Peripheral blood film.
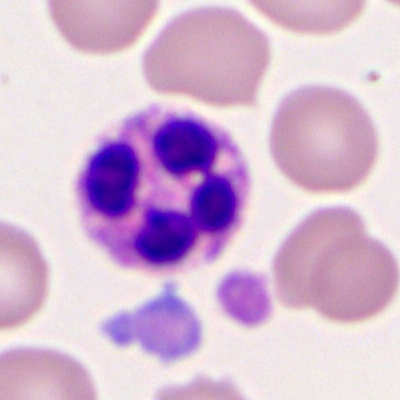

Impression → neutrophil (segmented).